Bone marrow aspirate smear
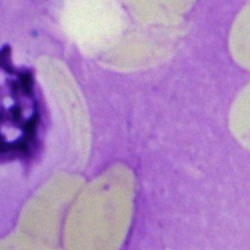Specimen: bone marrow aspirate smear.
Cell type: artifact.